Bone marrow aspirate smear:
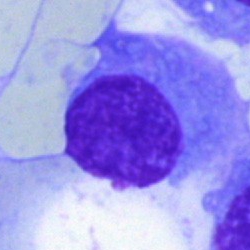Specimen: bone marrow smear.
Classification: plasma cell.
Lineage: lymphoid.